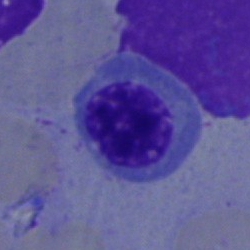

Specimen: bone marrow smear.
Cell: normoblast.
Lineage: erythroid.